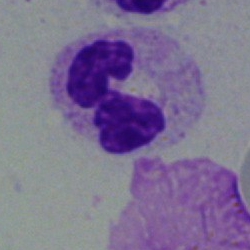 Specimen: bone marrow aspirate smear.
Morphological class: neutrophil (segmented).